Peripheral blood film; cropped around one cell — 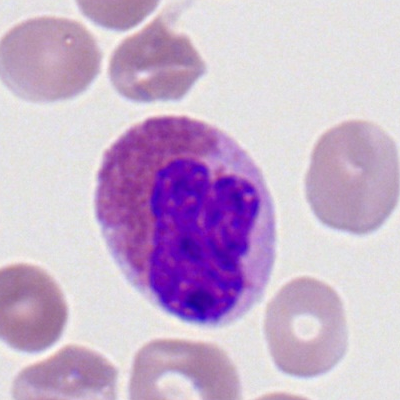
Morphology → eosinophil.